Pappenheim-stained. 250×250 px. Bone marrow smear
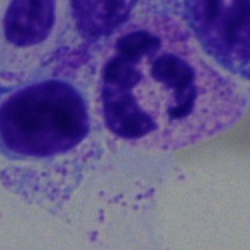
Specimen: bone marrow aspirate smear.
Classification: neutrophil (segmented).